Bone marrow smear: 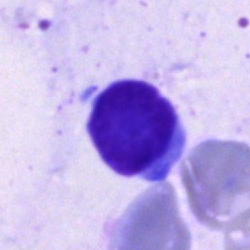 Q: What type of cell is this?
A: Lymphocyte.